Bone marrow smear; 40× oil immersion; cropped around one cell
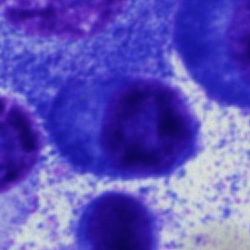

Cell = plasma cell.